Bone marrow aspirate smear.
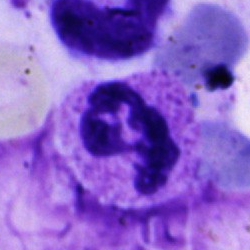

The cell type is segmented neutrophil.